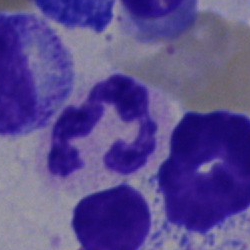 Impression — polymorphonuclear neutrophil.